Cell of interest centered in the field · peripheral blood film — 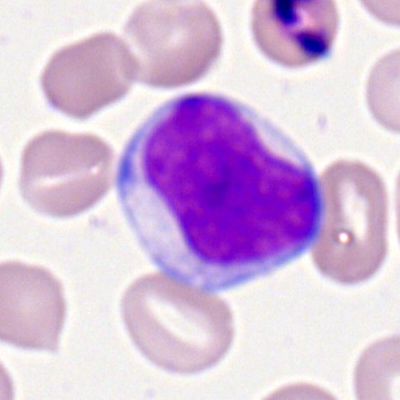

Morphology → myeloid blast.